Bone marrow smear.
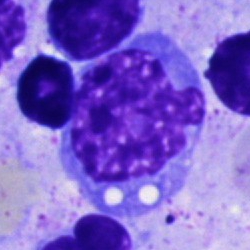

{"cell_type": "monocyte", "lineage": "myeloid"}